Bone marrow smear
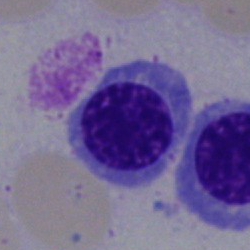Q: Which cell type is shown here?
A: It is an erythroblast.